Bone marrow aspirate smear
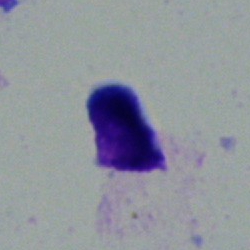Q: What is shown here?
A: This is an artefact.